Bone marrow aspirate smear:
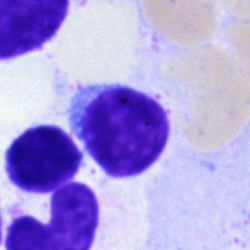
The morphological class is lymphocyte.